Bone marrow smear
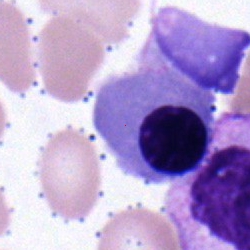 Cell = erythroblast.